Bone marrow aspirate smear: 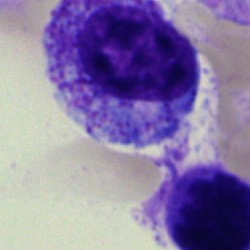

Morphological class: myelocyte.